Bone marrow aspirate smear; single-cell crop: 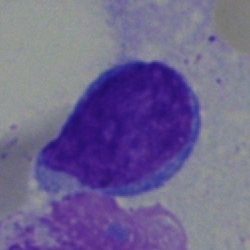 Impression → blast cell.